250×250; bone marrow smear; MGG-stained — 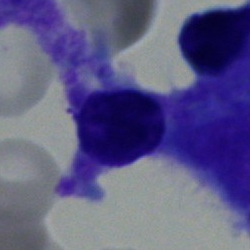
Q: What is shown here?
A: Artefact.